Bone marrow aspirate smear — 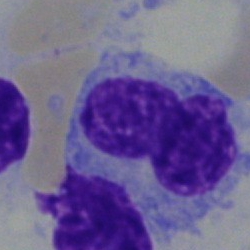Showing a hairy cell.